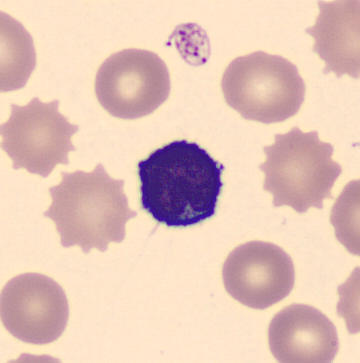

Peripheral blood film, cell at the center — lymphocyte.